Bone marrow aspirate smear.
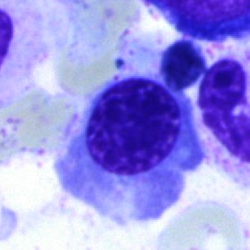Morphological class = erythroblast.